Bone marrow aspirate smear · 40× oil immersion:
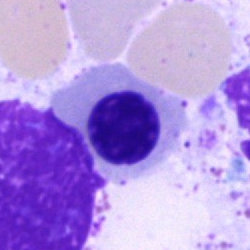
The classification is erythroblast.